Bone marrow smear
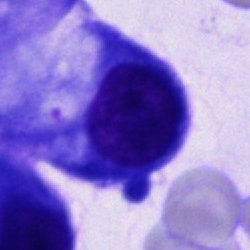Cell — other cell.